Bone marrow smear:
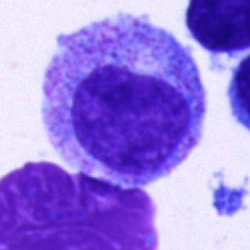
Specimen: bone marrow aspirate smear.
Cell type: progranulocyte.
Lineage: myeloid.